Bone marrow aspirate smear: 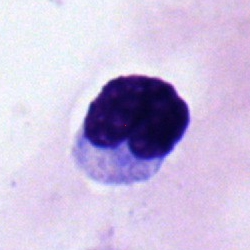

Monocyte.